Bone marrow aspirate smear; cropped around one cell — 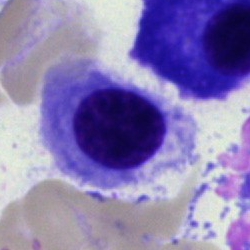

Showing a nucleated red cell.